Bone marrow aspirate smear. Brightfield microscopy, 40× oil immersion:
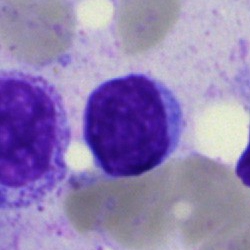Morphology — lymphocyte.